40× objective, oil immersion · bone marrow smear · Pappenheim-stained — 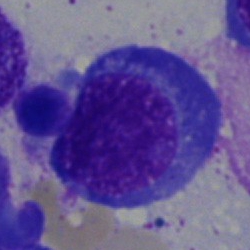
Nucleated red cell.